Bone marrow smear — 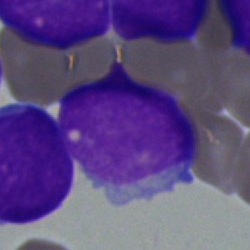Specimen: bone marrow smear.
Cell type: blast.